Bone marrow smear.
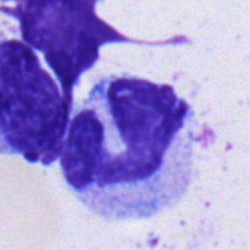

Q: Identify the cell.
A: Band neutrophil.